Bone marrow aspirate smear
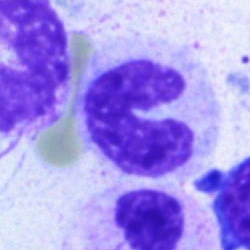 Morphological class = stab cell.